Field centered on one cell; 400×400; peripheral blood smear
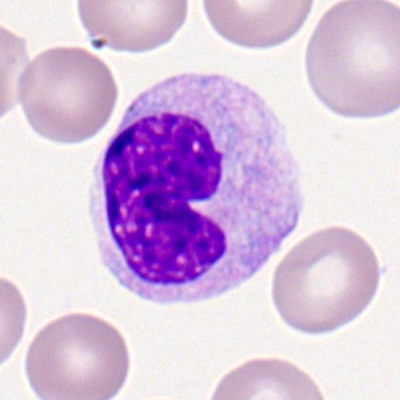 Morphology consistent with a monocyte.